Bone marrow aspirate smear · image size 250×250.
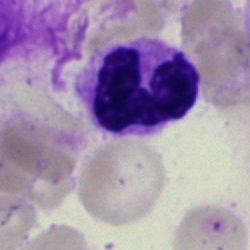
Cell at the center identified as a segmented neutrophil.